Peripheral blood smear — 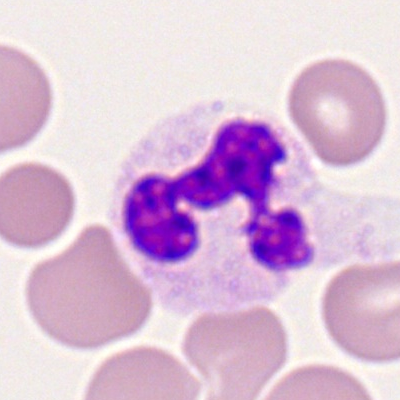 {"cell_type": "neutrophil (segmented)", "lineage": "myeloid"}